Cropped around one cell; bone marrow aspirate smear.
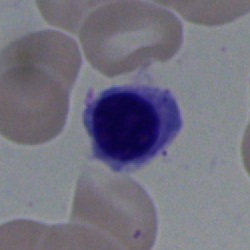

Morphological class — nucleated red cell.